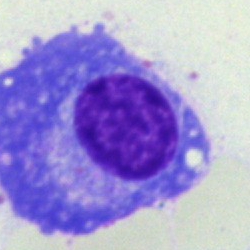

Morphological class: plasmacyte.